Bone marrow smear; 40× oil immersion
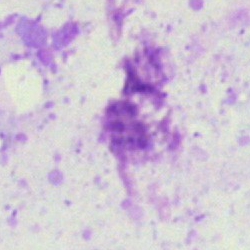
Artifact.